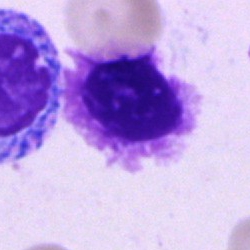 Q: What is shown here?
A: Artifact.